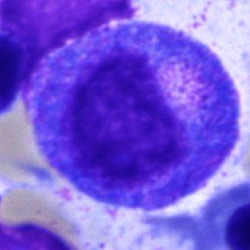 The cell type is progranulocyte.